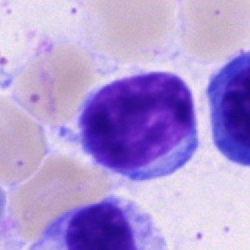

Single-cell crop from a bone marrow smear: lymphocyte.